Bone marrow smear · brightfield microscopy, 40× oil immersion — 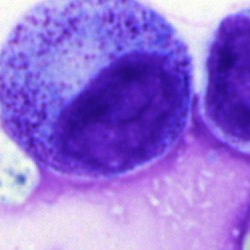
Q: Identify the cell.
A: This is a promyelocyte.